Bone marrow smear · MGG-stained
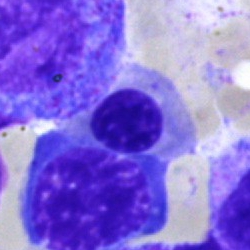 Cell type: erythroblast.